Bone marrow smear
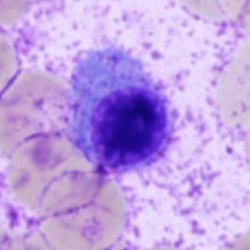

Specimen: bone marrow smear.
Cell: erythroblast.
Lineage: erythroid.